Bone marrow smear · brightfield, 40× oil-immersion objective — 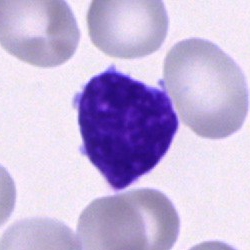 Q: Identify the cell.
A: A blast cell.